Bone marrow smear; image size 250×250; Pappenheim-stained
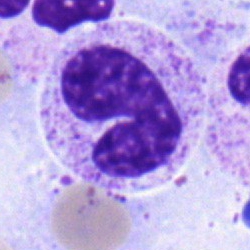 Q: What is shown here?
A: Band neutrophil.